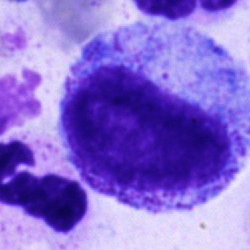
Q: What cell is this?
A: This is a promyelocyte.